Brightfield, 40× oil-immersion objective · bone marrow smear:
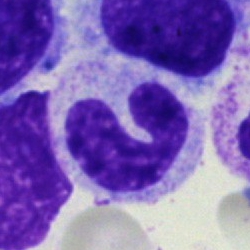 Q: What is the morphological classification of this cell?
A: A neutrophil (segmented).